Cropped around one cell · peripheral blood smear · 100× oil immersion: 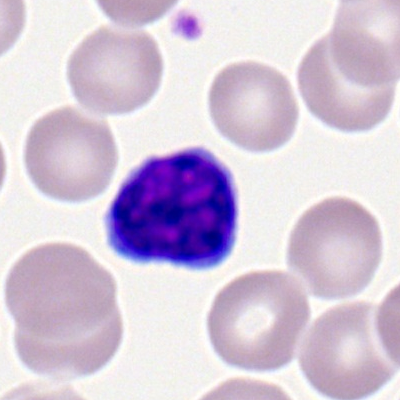
Showing a lymphocyte.